250 by 250 pixels; bone marrow aspirate smear
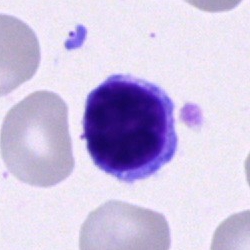 Specimen: bone marrow aspirate smear.
Cell type: lymphocyte.